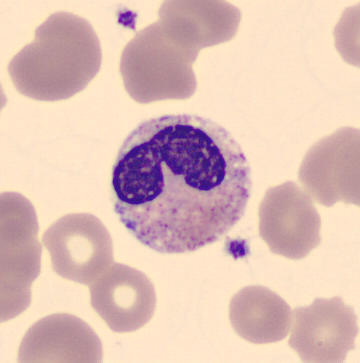 Morphological class = band neutrophil.

Acquisition: Peripheral blood smear; cropped around one cell.